Bone marrow aspirate smear.
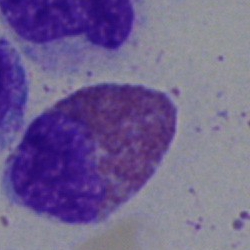Impression → eosinophil.